Peripheral blood film:
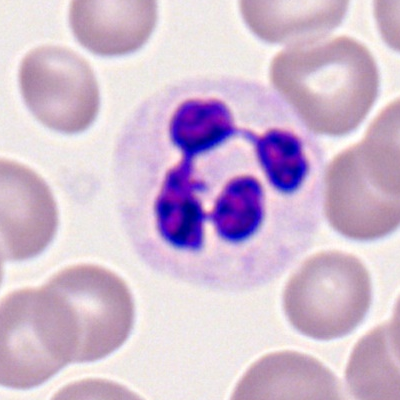Cell type: polymorphonuclear neutrophil.